Bone marrow smear; brightfield microscopy, 40× oil immersion.
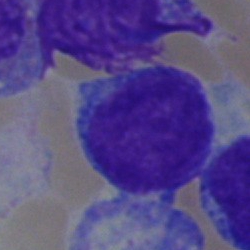

Morphology — blast.